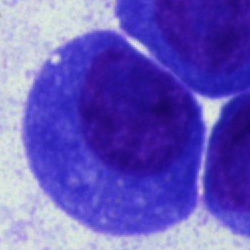 Classification = plasma cell.